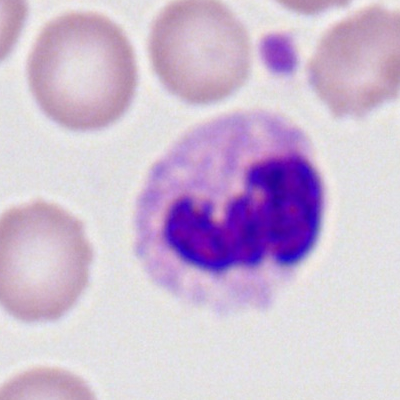Impression → neutrophil (segmented).